Bone marrow aspirate smear. Field centered on one cell.
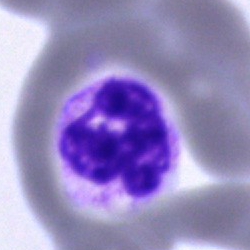
Segmented neutrophil.